Bone marrow smear
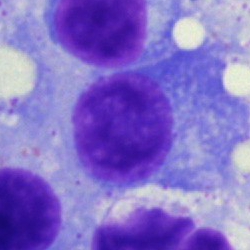 This is a plasmacyte.